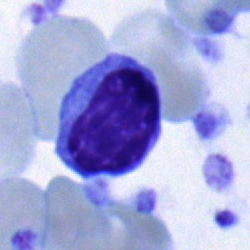
Cell = lymphocyte.